Bone marrow aspirate smear · single-cell crop.
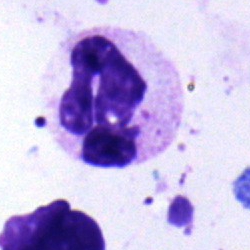

A polymorphonuclear neutrophil.